Bone marrow smear:
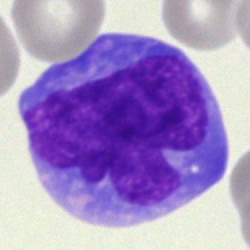
Q: What cell is this?
A: This is a monocyte.